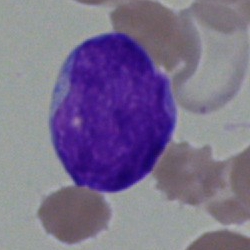

Cell at the center identified as a blast.